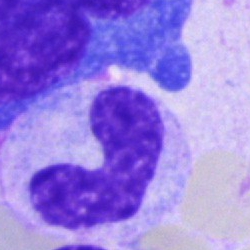
Q: Identify the cell.
A: It is a band-form neutrophil.